250×250 · bone marrow smear:
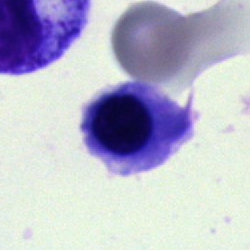 Morphology consistent with a normoblast.